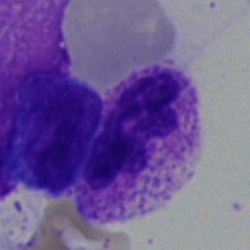Single-cell crop from a bone marrow smear: neutrophil (segmented).